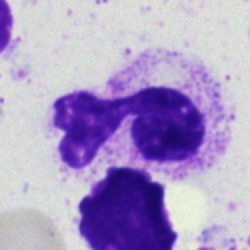The cell is neutrophil (segmented).